Single-cell crop. Bone marrow aspirate smear:
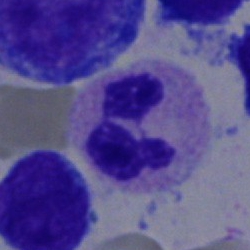
Q: Which cell type is shown here?
A: It is a polymorphonuclear neutrophil.